Bone marrow smear
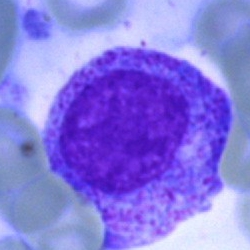

Cell type — progranulocyte.